Bone marrow smear — 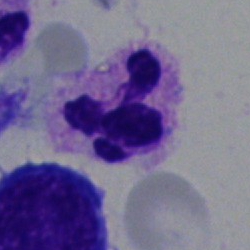
Cell: segmented neutrophil.